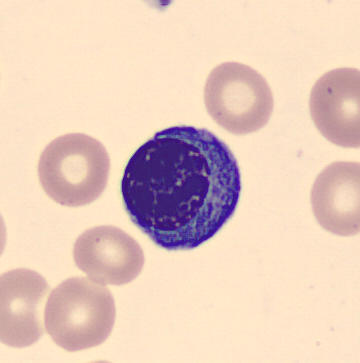

The morphological class is normoblast.